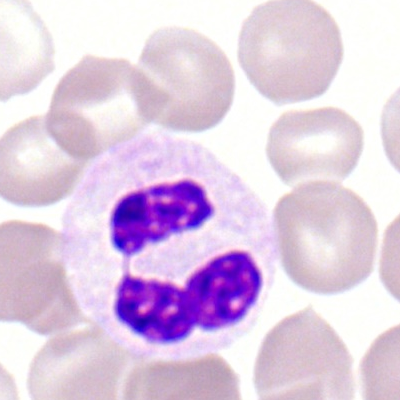 Specimen: peripheral blood smear.
Cell type: polymorphonuclear neutrophil.